Brightfield, 40× oil-immersion objective · bone marrow aspirate smear: 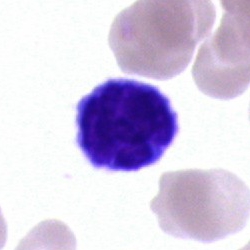
A lymphocyte.